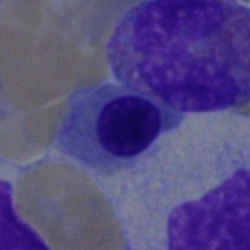 {"cell_type": "nucleated red blood cell", "lineage": "erythroid"}